Bone marrow aspirate smear:
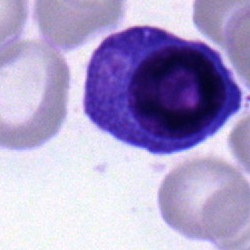 Showing a plasmacyte.